Bone marrow smear; cropped around one cell — 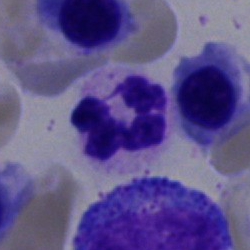Q: Which cell type is shown here?
A: This is a segmented neutrophil.